Bone marrow smear: 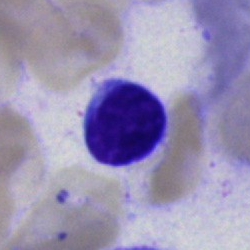 Specimen: bone marrow smear.
Cell: lymphocyte.
Lineage: lymphoid.